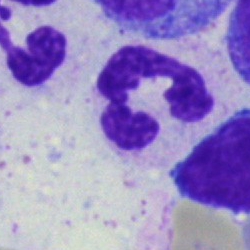Bone marrow aspirate smear, cell at the center — segmented neutrophil.